250×250 px · bone marrow aspirate smear — 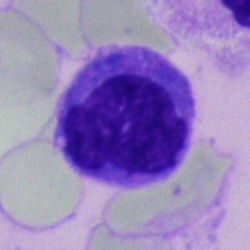The cell shown is a monocyte.